Brightfield, 40× oil-immersion objective; bone marrow smear:
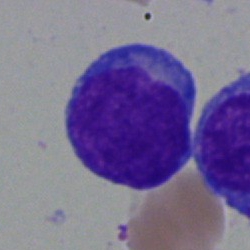Showing a blast.